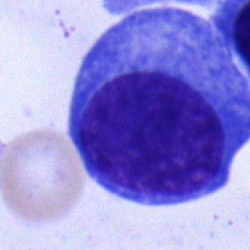 Specimen: bone marrow smear.
Classification: plasma cell.
Lineage: lymphoid.